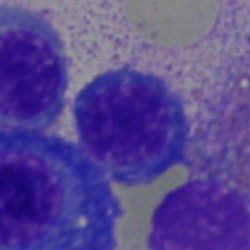Bone marrow smear showing an erythroblast.